Bone marrow smear
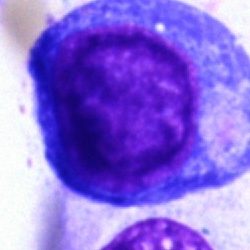 Cell type = promyelocyte.